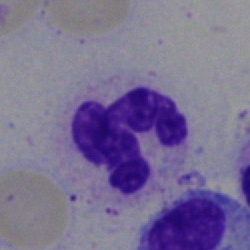

The cell shown is a neutrophil (segmented).